Bone marrow aspirate smear.
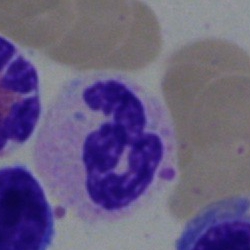

The cell type is neutrophil (segmented).